Bone marrow smear — 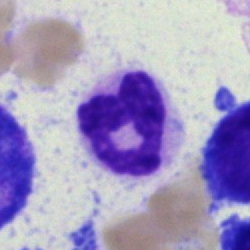 {"cell_type": "neutrophil (segmented)", "lineage": "myeloid"}